250 by 250 pixels. Bone marrow aspirate smear. May-Grünwald-Giemsa/Pappenheim stain — 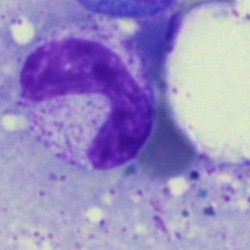Cell type — band neutrophil.